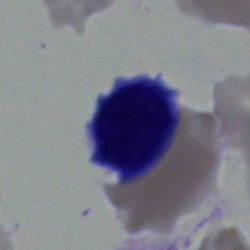

Q: Which cell type is shown here?
A: A lymphocyte.